Bone marrow aspirate smear; 250×250 — 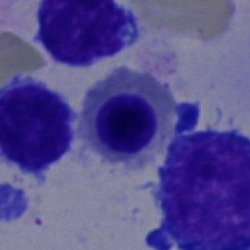 {"cell_type": "nucleated red blood cell"}